Cell of interest centered in the field; bone marrow aspirate smear
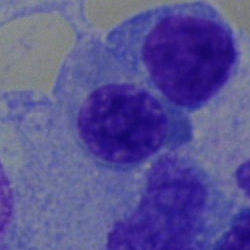Q: What is shown here?
A: It is an erythroblast.